Bone marrow aspirate smear — 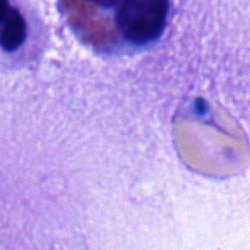Specimen: bone marrow smear.
Cell type: eosinophil.
Lineage: myeloid.